Peripheral blood smear.
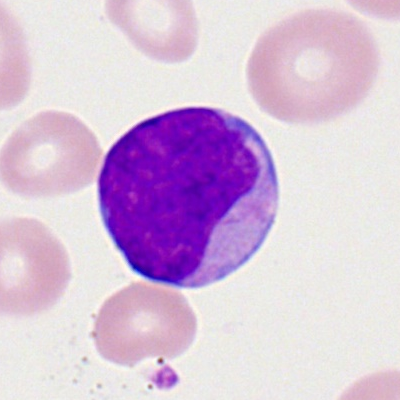Cell: myeloid blast.